Peripheral blood smear: 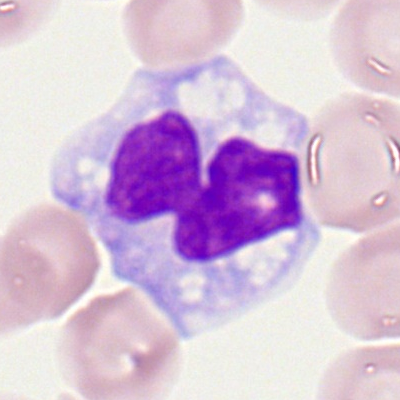 Morphological class — monocyte.